Peripheral blood film; cell of interest centered in the field; brightfield, 100× oil-immersion objective — 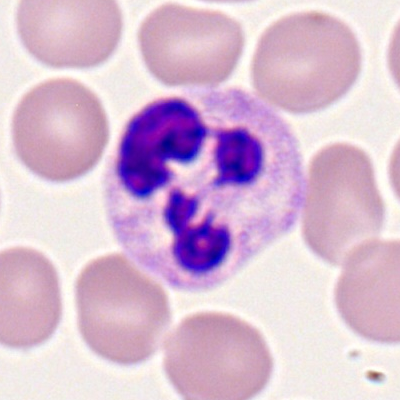 {"cell_type": "polymorphonuclear neutrophil"}